Bone marrow smear; image size 250×250:
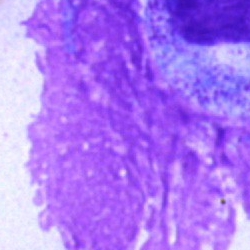
Impression → artefact.